Bone marrow aspirate smear
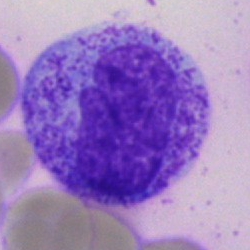The cell type is myelocyte.